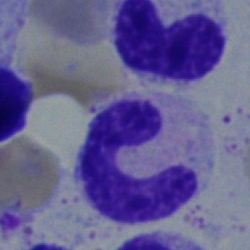Classification = band-form neutrophil.